Bone marrow aspirate smear. MGG-stained:
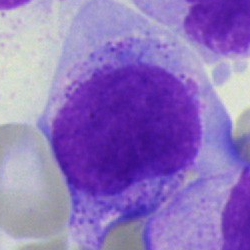
Cell at the center identified as a blast.